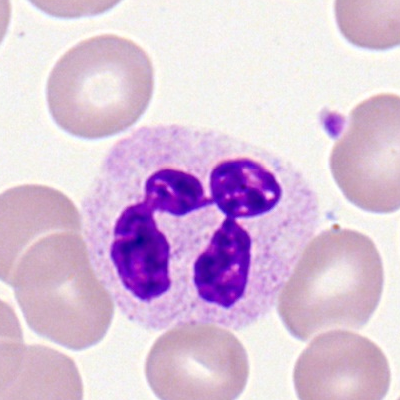

A segmented neutrophil.